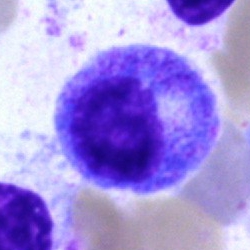

Q: Which cell type is shown here?
A: It is a myelocyte.